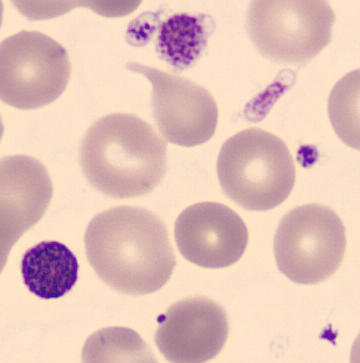 Preparation: Peripheral blood film.
Morphological class = thrombocyte.